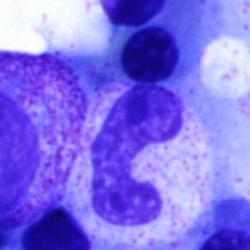Cell type: neutrophil (band).